Bone marrow smear — 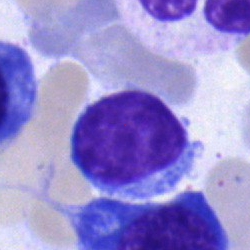
A lymphocyte.